40× oil immersion. May-Grünwald-Giemsa stain. Bone marrow aspirate smear: 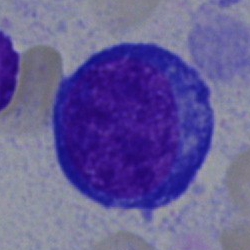 Classification: proerythroblast.